Bone marrow aspirate smear — 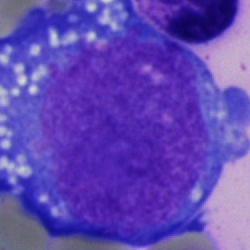 Q: What cell is this?
A: A blast.